Bone marrow aspirate smear; 40× objective, oil immersion
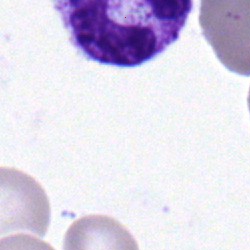 Specimen: bone marrow aspirate smear.
Cell type: band neutrophil.
Lineage: myeloid.